Peripheral blood film.
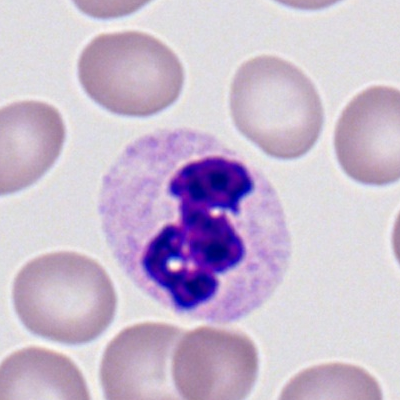

Specimen: peripheral blood film.
Morphological class: segmented neutrophil.
Lineage: myeloid.